Cropped around one cell · bone marrow smear: 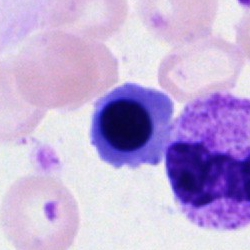

{"cell_type": "erythroblast"}